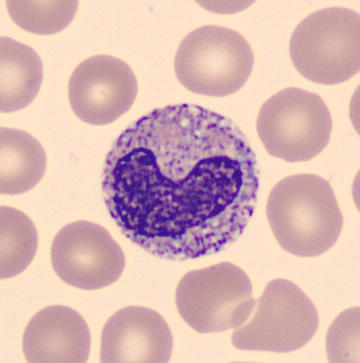
This is a band-form neutrophil.

Image: Peripheral blood film; CellaVision DM96 digital cell image.